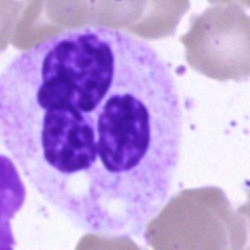
Morphological class: neutrophil (segmented).